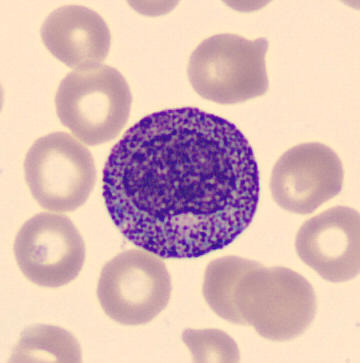
Classification = promyelocyte.

Peripheral blood smear · 360×363 px.